Bone marrow aspirate smear
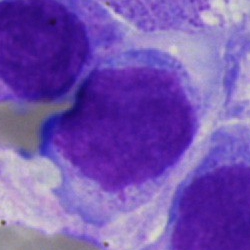The cell type is blast.